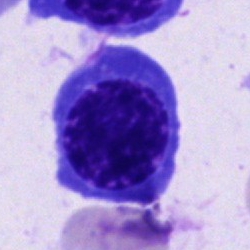 Cell at the center identified as an erythroblast.